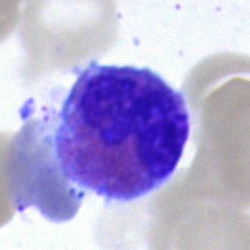Morphology consistent with an eosinophil.